Bone marrow smear. Single-cell crop:
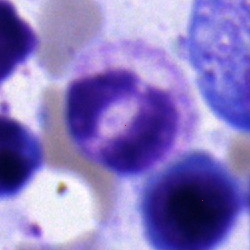Q: What is shown here?
A: Segmented neutrophil.